Bone marrow smear
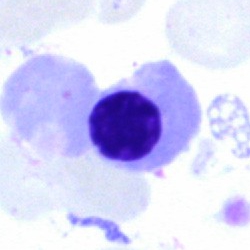 This is an erythroblast.